Brightfield microscopy, 40× oil immersion; bone marrow smear — 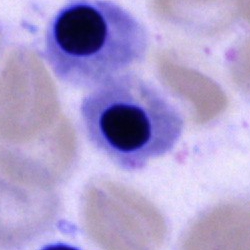Morphological class = normoblast.